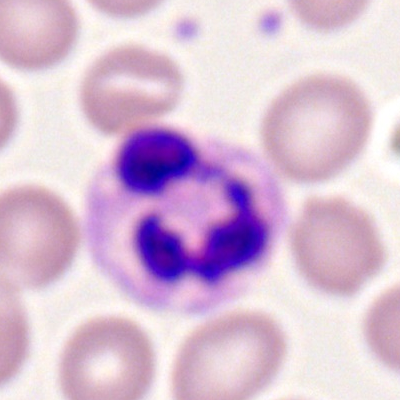

Q: Identify the cell.
A: It is a segmented neutrophil.